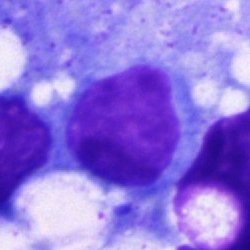
The cell shown is a blast.